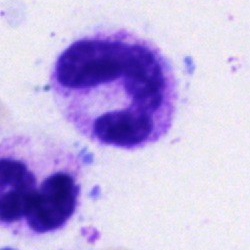
Polymorphonuclear neutrophil.